Bone marrow aspirate smear; brightfield microscopy, 40× oil immersion:
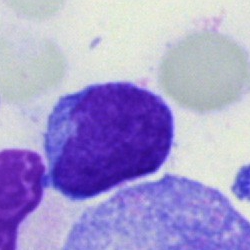Morphological class: blast.